Bone marrow smear
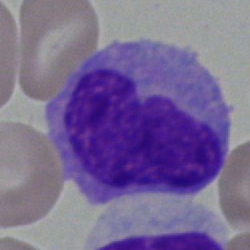 This is a monocyte.